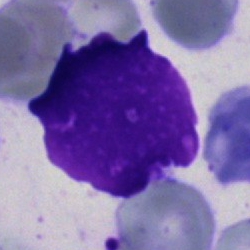
Q: What is shown here?
A: It is an artefact.